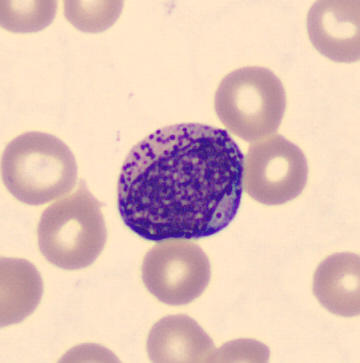
From a peripheral blood smear: a myelocyte.